Bone marrow smear.
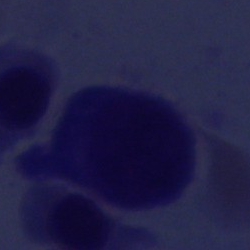 Morphological class — artefact.